Bone marrow aspirate smear. 40× oil immersion: 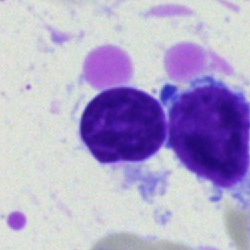

{"cell_type": "lymphocyte", "lineage": "lymphoid"}